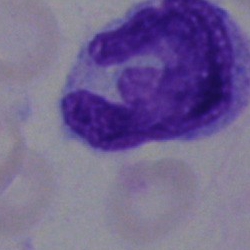Morphological class — monocyte.